Bone marrow aspirate smear:
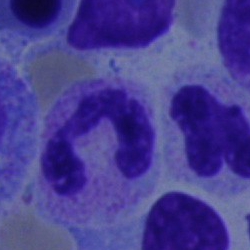 Q: Which cell type is shown here?
A: It is a polymorphonuclear neutrophil.